40× oil immersion · bone marrow smear · May-Grünwald-Giemsa stain
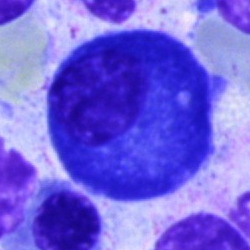

Morphology consistent with a plasma cell.